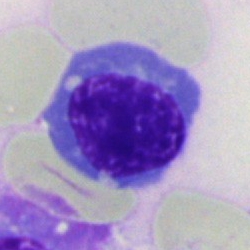
A normoblast on a bone marrow smear.